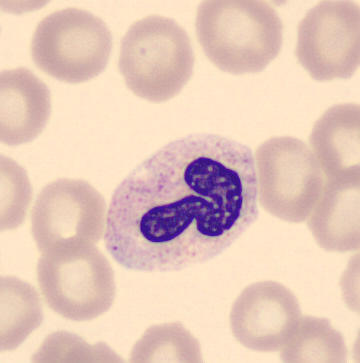

Peripheral blood smear.
The cell shown is a band-form neutrophil.